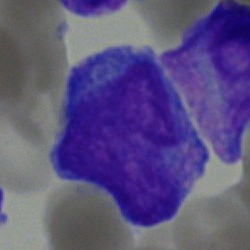

Morphological class = blast cell.